Bone marrow smear
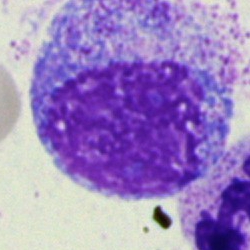Showing a progranulocyte.